Bone marrow aspirate smear: 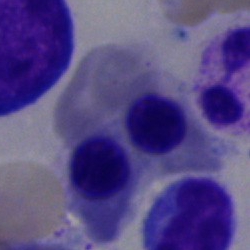Specimen: bone marrow aspirate smear.
Cell type: erythroblast.